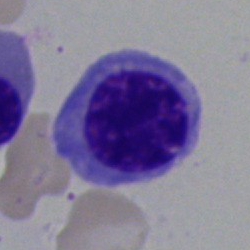Bone marrow aspirate smear, cell at the center — erythroblast.